Bone marrow aspirate smear: 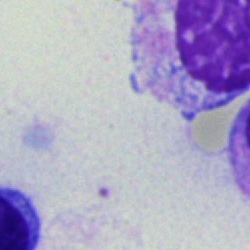
Cell — artefact.